Bone marrow aspirate smear: 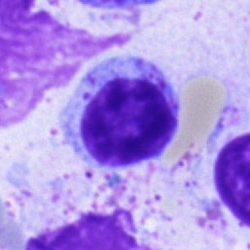
{"cell_type": "lymphocyte", "lineage": "lymphoid"}